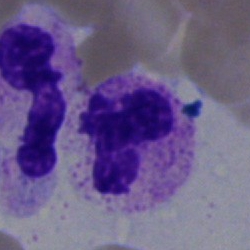
Morphological class = neutrophil (segmented).